Peripheral blood smear — 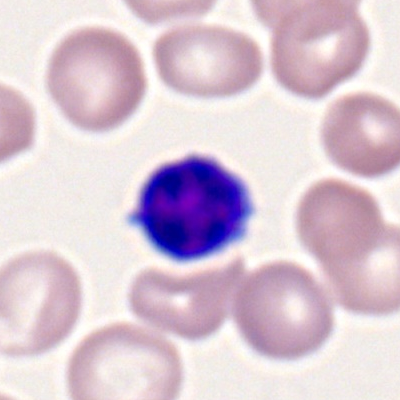Cell at the center identified as a lymphocyte.